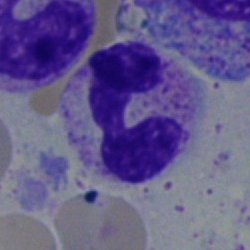{"cell_type": "band neutrophil"}